Bone marrow smear; 250×250 px: 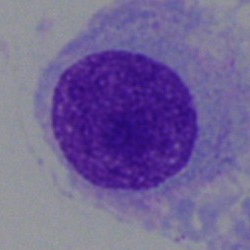Specimen: bone marrow smear.
Cell type: plasmacyte.
Lineage: lymphoid.